Peripheral blood film:
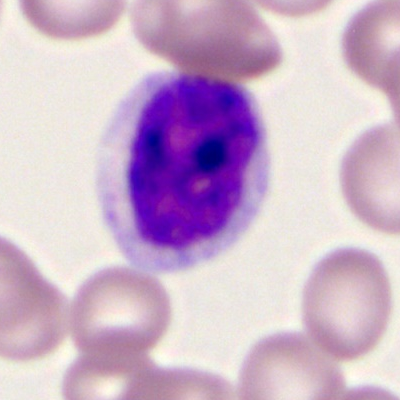
The cell shown is a lymphocyte.